Romanowsky-stained. Peripheral blood smear. 100× oil immersion, 14.14 px/µm: 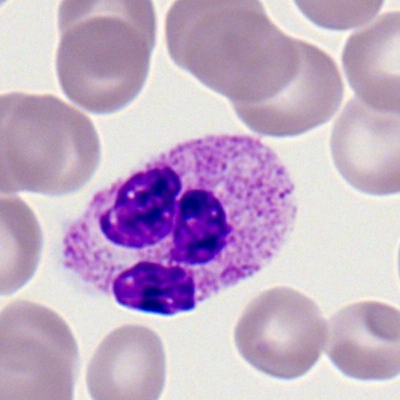Impression → neutrophil (segmented).